Bone marrow smear: 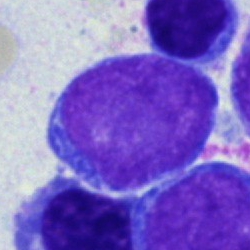
A blast cell.